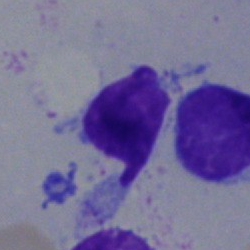Impression → lymphocyte.